Bone marrow smear — 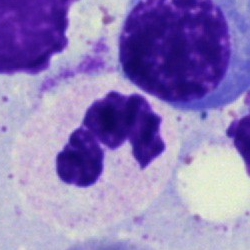Q: What type of cell is this?
A: A neutrophil (segmented).